Brightfield microscopy, 40× oil immersion · bone marrow smear:
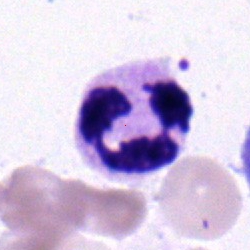
Classification — neutrophil (segmented).